Bone marrow aspirate smear · field centered on one cell
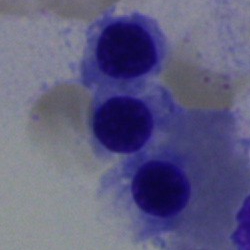

A nucleated red blood cell.